Romanowsky stain; peripheral blood smear — 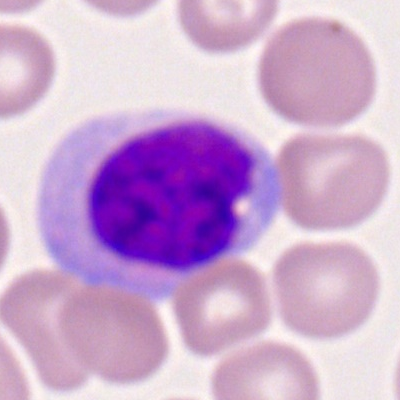 Monocyte.